Bone marrow smear — 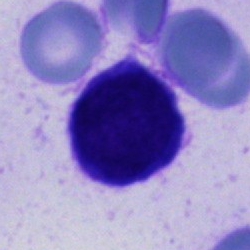This is an unidentifiable cell.